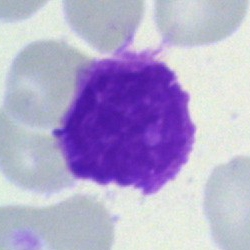
{"cell_type": "artifact"}